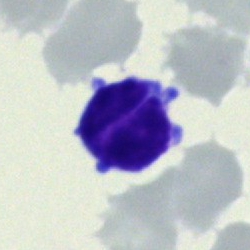
Specimen: bone marrow aspirate smear.
Cell type: lymphocyte.